250 by 250 pixels · bone marrow aspirate smear — 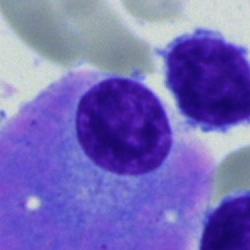 Showing a plasma cell.